Bone marrow smear: 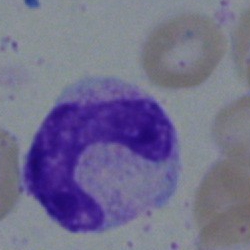Classification — stab cell.